Cropped around one cell; bone marrow smear: 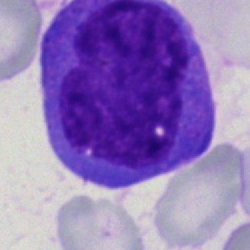

Morphological class: monocyte.